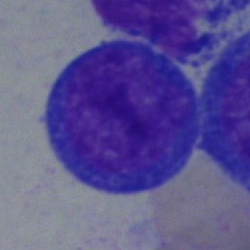

{"cell_type": "blast"}